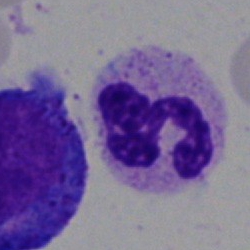 {"cell_type": "segmented neutrophil", "lineage": "myeloid"}